Peripheral blood film. Image size 360×363: 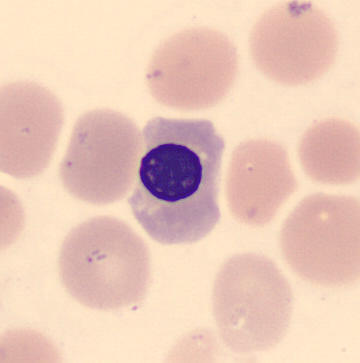Cell type — normoblast.